Bone marrow aspirate smear.
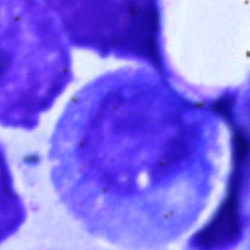
The cell is progranulocyte.